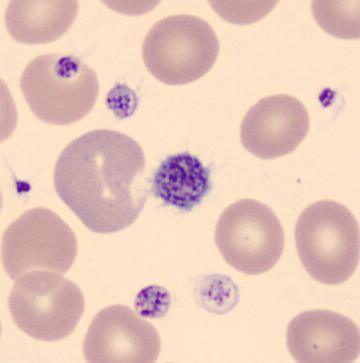
Cell type = platelet.
Acquisition: Peripheral blood film.